Peripheral blood film; 100× oil immersion — 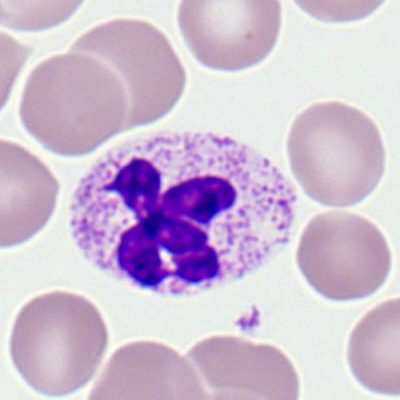 Morphology consistent with a polymorphonuclear neutrophil.